Bone marrow smear: 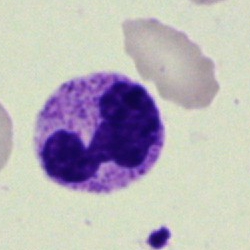
The cell shown is a band-form neutrophil.